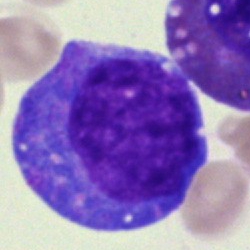 Morphological class — blast.